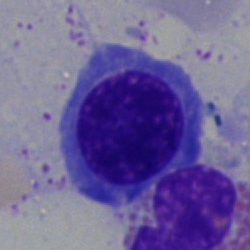
Specimen: bone marrow smear.
Cell type: normoblast.